Bone marrow aspirate smear · MGG-stained · 250×250 px
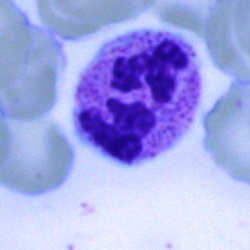

Impression → polymorphonuclear neutrophil.